Single-cell crop. Peripheral blood smear. 400×400.
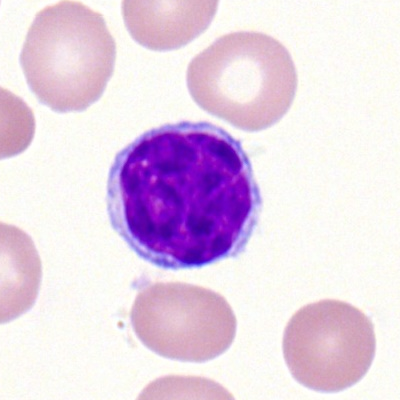
Classification — lymphocyte.